Bone marrow smear:
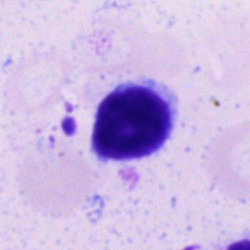

Cell type: lymphocyte.